Bone marrow smear
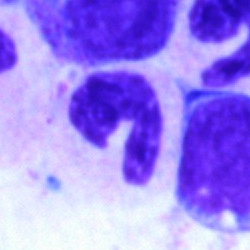 Showing a stab cell.